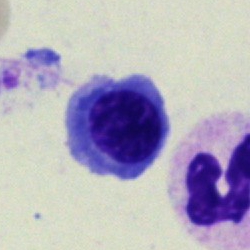 Specimen: bone marrow smear.
Cell: nucleated red blood cell.